Bone marrow aspirate smear. 40× oil immersion — 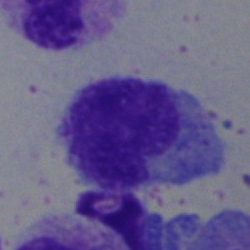
Specimen: bone marrow aspirate smear.
Cell type: monocyte.
Lineage: myeloid.